Bone marrow aspirate smear; image size 250×250; Pappenheim-stained — 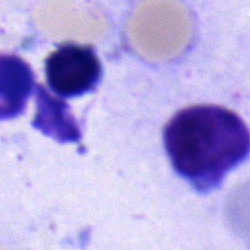Q: What type of cell is this?
A: This is a lymphocyte.